Bone marrow aspirate smear:
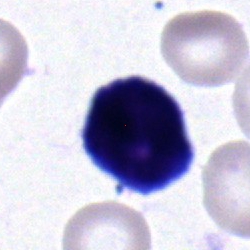

Specimen: bone marrow smear.
Cell type: lymphocyte.
Lineage: lymphoid.